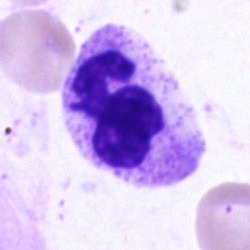 Classification = neutrophil (segmented).